Bone marrow aspirate smear.
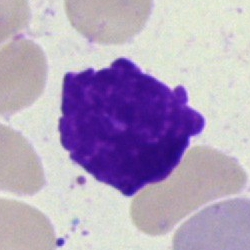Specimen: bone marrow smear.
Cell: artefact.